Bone marrow aspirate smear:
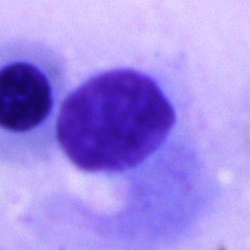
Impression — artifact.